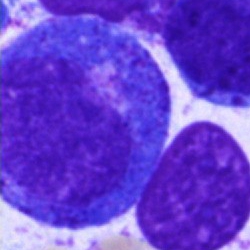Bone marrow aspirate smear, cell at the center — promyelocyte.